250×250 · field centered on one cell · bone marrow aspirate smear
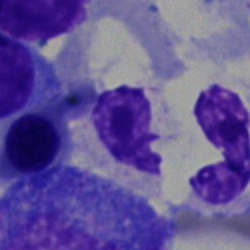

Showing a neutrophil (segmented).